Bone marrow aspirate smear; 250×250; brightfield microscopy, 40× oil immersion
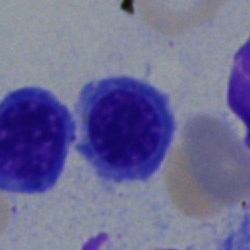A nucleated red cell.